Bone marrow smear · field centered on one cell
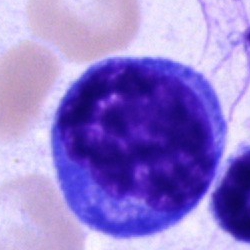 Q: Which cell type is shown here?
A: A blast.